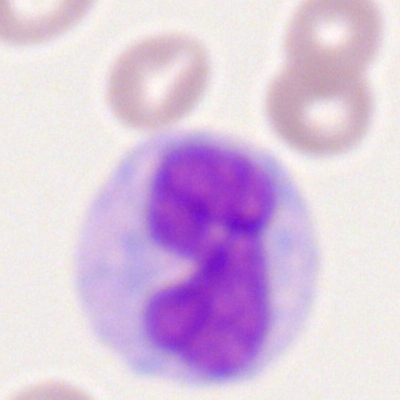Morphological class — monocyte.